Bone marrow smear: 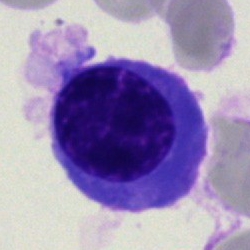

Nucleated red blood cell.